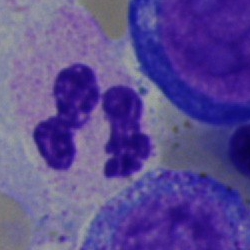Cell at the center identified as a segmented neutrophil.